Peripheral blood smear. Romanowsky-type stain.
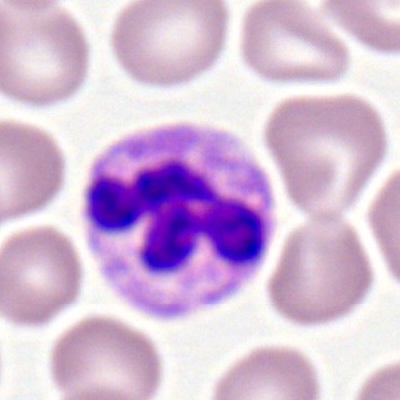
Q: What type of cell is this?
A: Neutrophil (segmented).